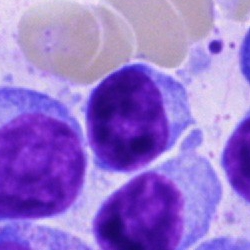The cell is lymphocyte.